Bone marrow smear.
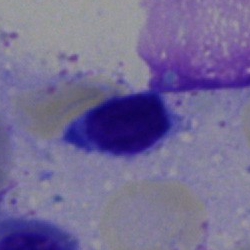

Cell type = artifact.